Image size 250×250. Bone marrow aspirate smear:
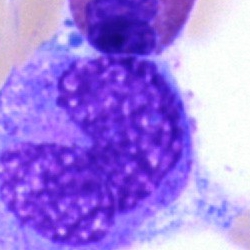

Showing a monocyte.